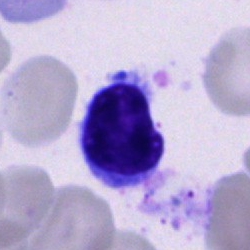
Bone marrow aspirate smear, cell at the center — plasmacyte.